Bone marrow smear:
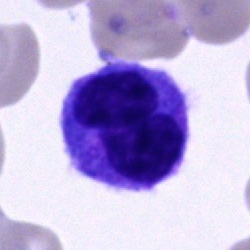 {"cell_type": "monocyte"}